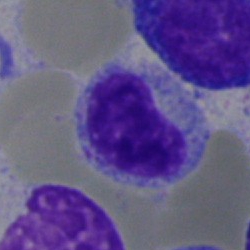
Morphological class: neutrophil (band).